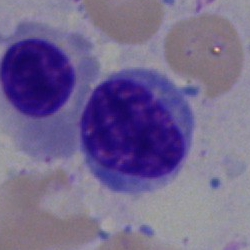
Morphological class — nucleated red blood cell.